Bone marrow smear · image size 250×250:
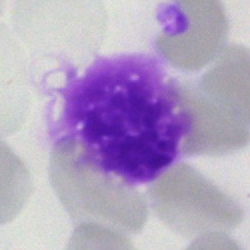
Q: What is shown here?
A: This is an artefact.